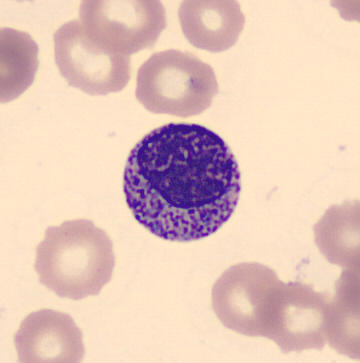Acquisition: Peripheral blood smear.
The cell shown is a metamyelocyte.